May-Grünwald-Giemsa/Pappenheim stain · bone marrow aspirate smear — 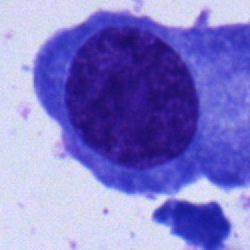 Cell = plasma cell.